Cell of interest centered in the field. Pappenheim-stained. Bone marrow smear
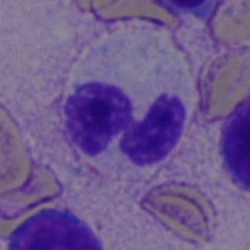 Showing a polymorphonuclear neutrophil.